Field centered on one cell. Bone marrow smear. May-Grünwald-Giemsa/Pappenheim stain: 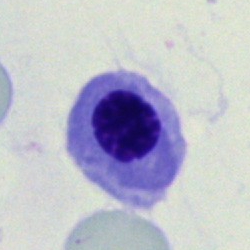Erythroblast.